Bone marrow aspirate smear — 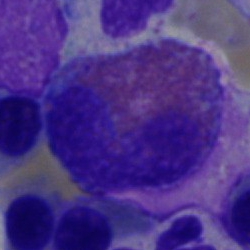Morphological class = eosinophilic granulocyte.